Bone marrow aspirate smear:
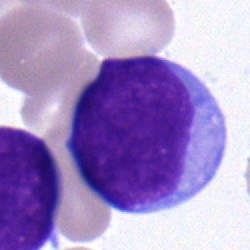The cell shown is a blast.